MGG-stained · bone marrow aspirate smear: 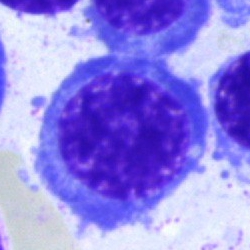

Q: Which cell type is shown here?
A: It is a nucleated red blood cell.